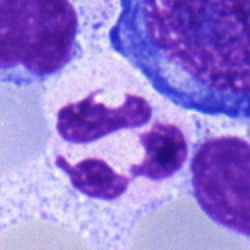{"cell_type": "polymorphonuclear neutrophil", "lineage": "myeloid"}